Peripheral blood film — 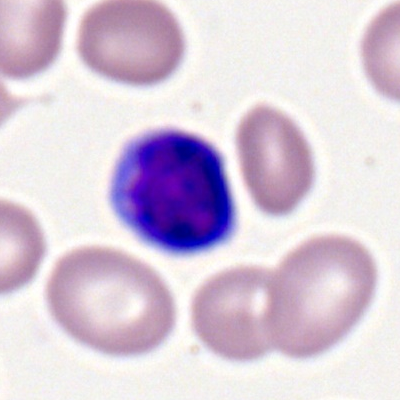Cell type = typical lymphocyte.